Bone marrow smear.
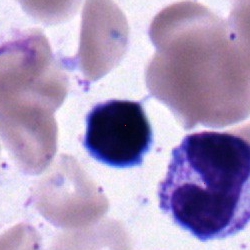Morphological class: lymphocyte.